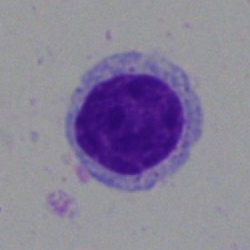Specimen: bone marrow smear.
Classification: lymphocyte.